Bone marrow smear; 250 by 250 pixels: 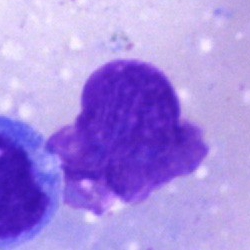

Cell type: artefact.